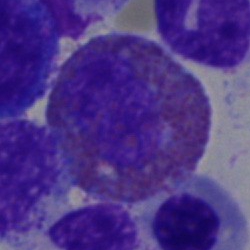

Impression — eosinophilic granulocyte.